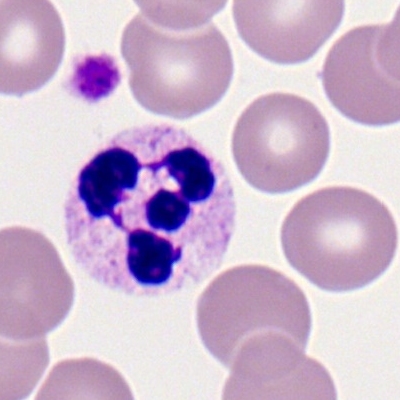
Specimen: peripheral blood smear.
Classification: neutrophil (segmented).